Bone marrow smear
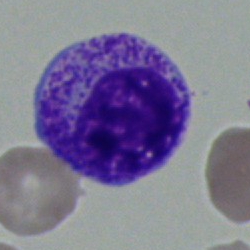 Cell at the center identified as a myelocyte.